Bone marrow smear: 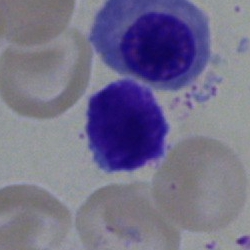

Impression — lymphocyte.